Bone marrow aspirate smear
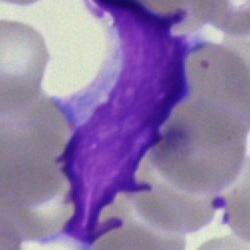Cell: artefact.